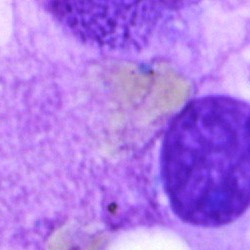
An artifact.